Single-cell crop · bone marrow smear · 250×250:
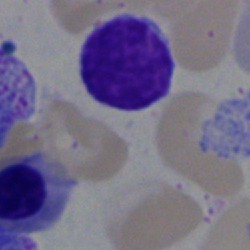
A lymphocyte.